Bone marrow smear — 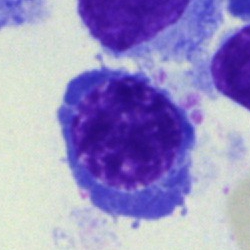

Specimen: bone marrow aspirate smear.
Morphological class: nucleated red cell.
Lineage: erythroid.